Field centered on one cell; 250 by 250 pixels; bone marrow smear
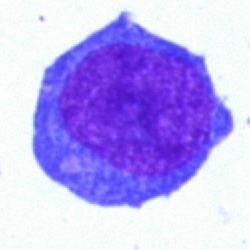 Showing a blast.